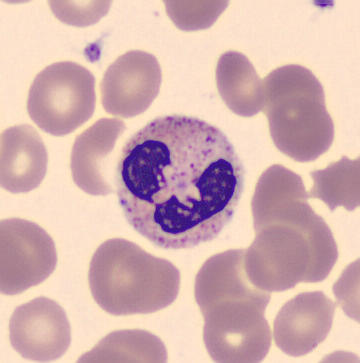 The cell is polymorphonuclear neutrophil.